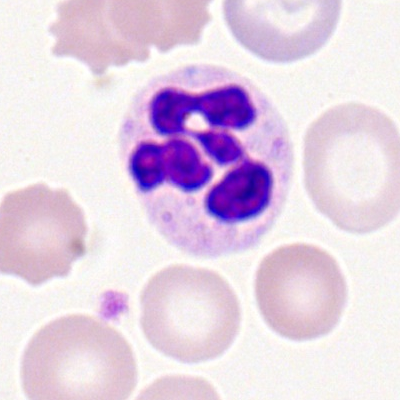A neutrophil (segmented).